Bone marrow aspirate smear; 250×250; brightfield, 40× oil-immersion objective: 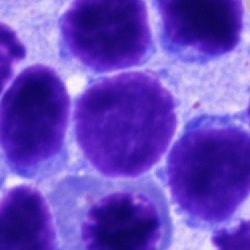
Showing a lymphocyte.